Image size 250×250 · bone marrow smear:
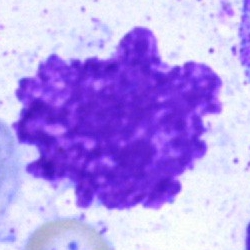Q: What is shown here?
A: An artifact.